Bone marrow smear.
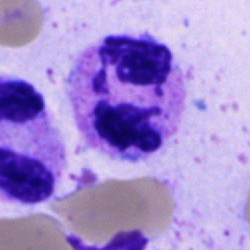

Morphological class — segmented neutrophil.